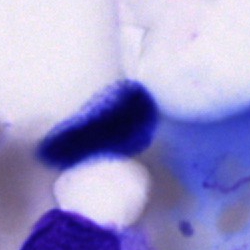

An artefact.